Bone marrow smear — 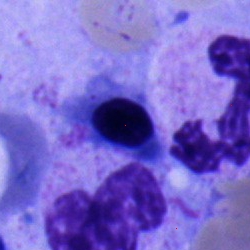 Classification = erythroblast.